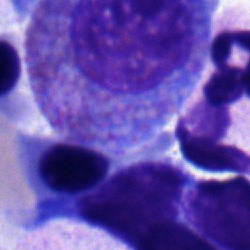
Q: Identify the cell.
A: This is a lymphocyte.